Bone marrow smear · brightfield microscopy, 40× oil immersion:
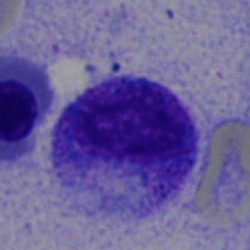 Showing a promyelocyte.